250×250 px. Bone marrow smear. May-Grünwald-Giemsa/Pappenheim stain:
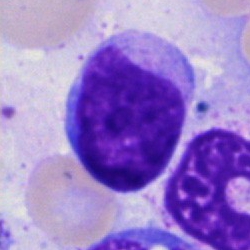
Blast.